Bone marrow aspirate smear · 250×250 px
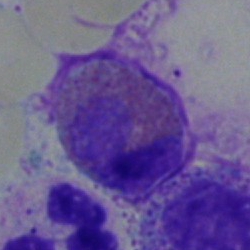 Morphology consistent with an eosinophilic granulocyte.